Bone marrow aspirate smear: 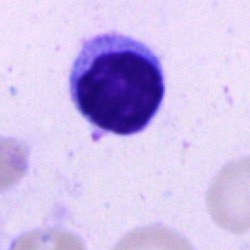 Specimen: bone marrow aspirate smear.
Classification: lymphocyte.